250×250; bone marrow smear; 40× oil immersion.
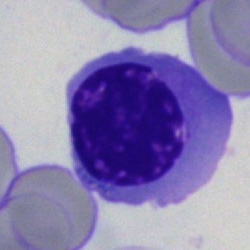 Morphology consistent with an erythroblast.